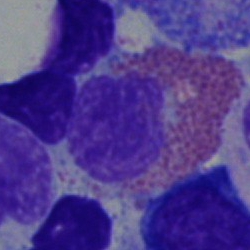

An eosinophil on a bone marrow smear.